Image size 250×250. Bone marrow aspirate smear:
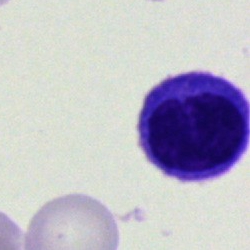Cell type = lymphocyte.